Bone marrow smear; MGG-stained
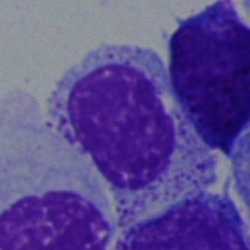
Morphological class — myelocyte.